Brightfield microscopy, 40× oil immersion; 250×250 px; bone marrow smear.
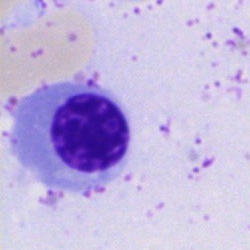 Morphological class: erythroblast.